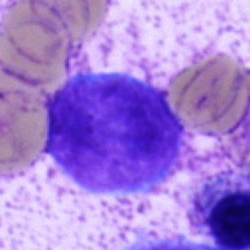
Cell: blast.